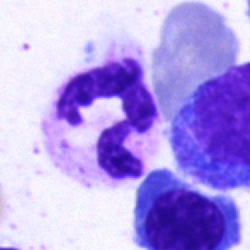 The cell shown is a segmented neutrophil.